Bone marrow aspirate smear; brightfield microscopy, 40× oil immersion; 250 by 250 pixels
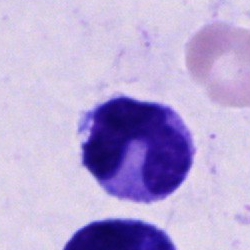

{"cell_type": "band neutrophil", "lineage": "myeloid"}